Bone marrow smear.
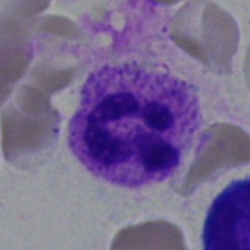
Morphology consistent with a segmented neutrophil.